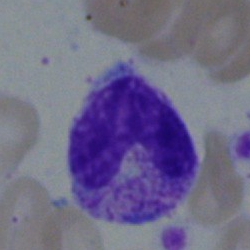{"cell_type": "band neutrophil", "lineage": "myeloid"}